Brightfield, 40× oil-immersion objective; image size 250×250; bone marrow aspirate smear:
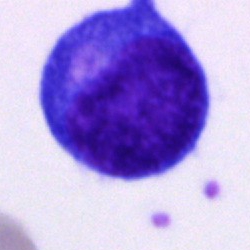
A progranulocyte.